Bone marrow aspirate smear:
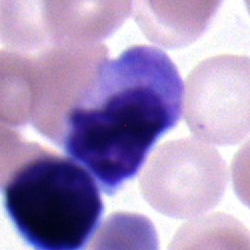A myelocyte.